Bone marrow smear; MGG-stained
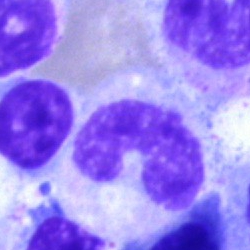 Specimen: bone marrow aspirate smear.
Classification: band neutrophil.
Lineage: myeloid.